Bone marrow aspirate smear: 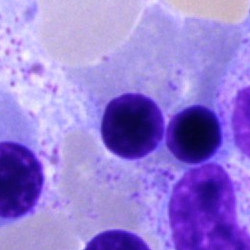 Q: What type of cell is this?
A: It is a nucleated red blood cell.